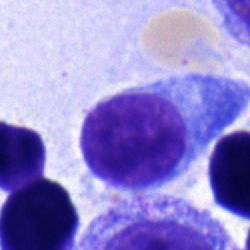
Q: What is shown here?
A: A plasmacyte.